Brightfield microscopy, 40× oil immersion. Bone marrow aspirate smear — 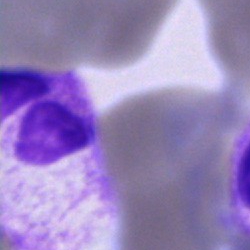 Cell = artifact.